Peripheral blood smear · field centered on one cell.
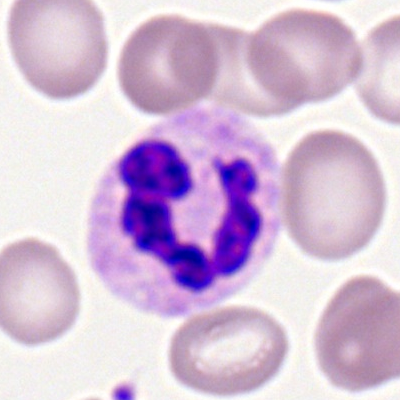
The cell shown is a neutrophil (segmented).